Peripheral blood smear
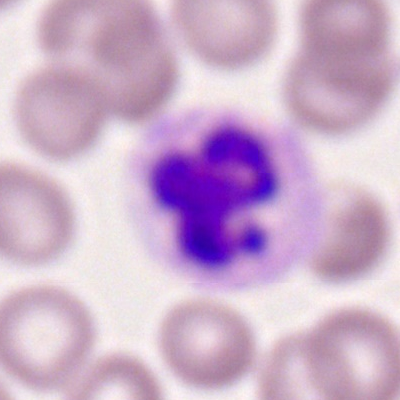 Cell at the center identified as a neutrophil (segmented).